Bone marrow smear; brightfield, 40× oil-immersion objective — 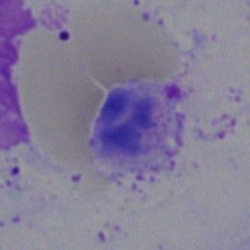
The cell shown is an artifact.